Bone marrow aspirate smear
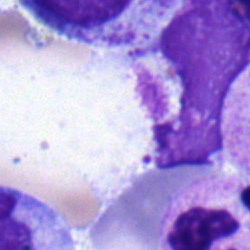

Showing a metamyelocyte.